Bone marrow aspirate smear.
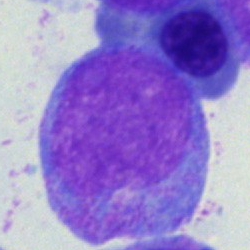 This is a progranulocyte.